Peripheral blood film — 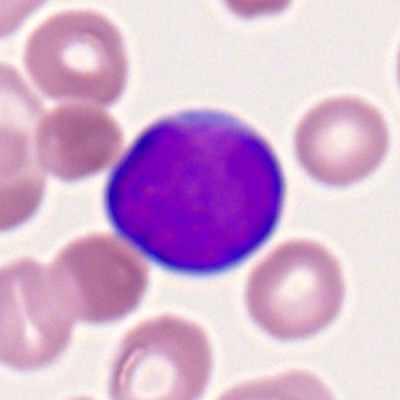Cell — myeloblast.